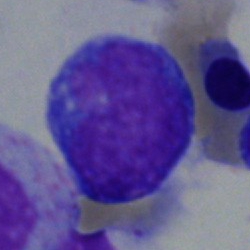 Classification — blast.